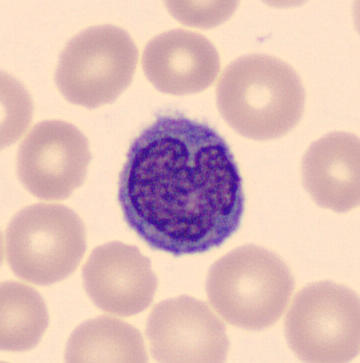

Image: May-Grünwald-Giemsa-stained. 360×363. Peripheral blood film.

Impression — monocyte.